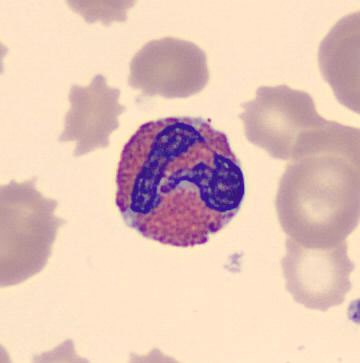
Cell type = eosinophil.

Peripheral blood film.